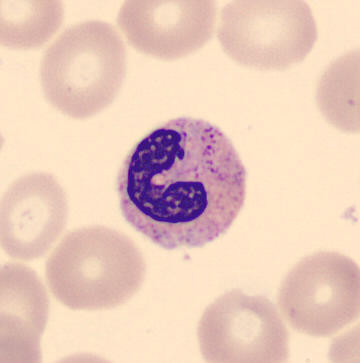
360×363. Peripheral blood film. May-Grünwald-Giemsa-stained.

Impression → neutrophil (band).